Bone marrow smear.
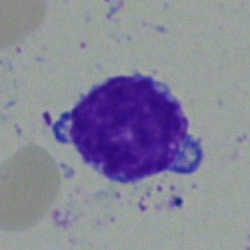

Specimen: bone marrow aspirate smear.
Classification: lymphocyte.